Bone marrow smear · MGG-stained.
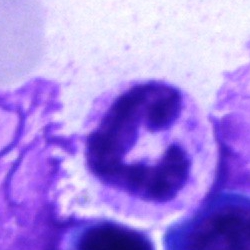
Morphological class: neutrophil (segmented).